Bone marrow aspirate smear — 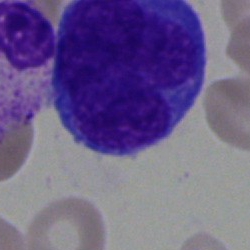 This is a monocyte.